250×250. Bone marrow aspirate smear. Cell of interest centered in the field: 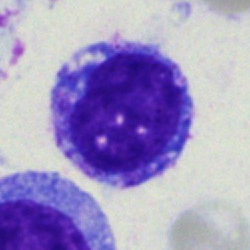

Monocyte.